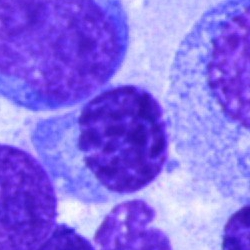Classification: normoblast.